Brightfield microscopy, 40× oil immersion. Bone marrow smear
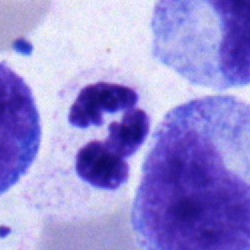 Morphology consistent with a plasma cell.